Bone marrow aspirate smear
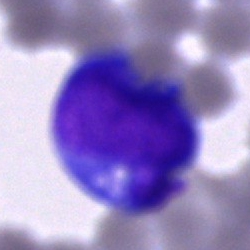 Morphological class = blast cell.